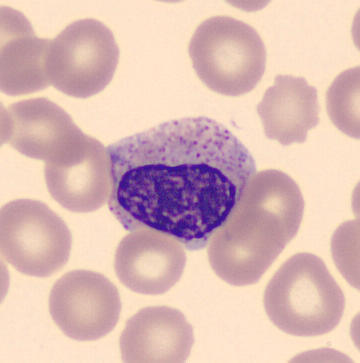 Q: What type of cell is this?
A: Metamyelocyte. Peripheral blood film. Automated cell imaging (CellaVision DM96). May Grünwald-Giemsa stain.